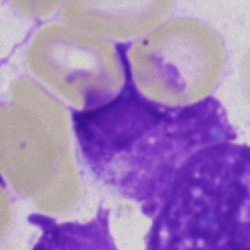
Q: What is shown here?
A: An artefact.